Field centered on one cell. Bone marrow aspirate smear:
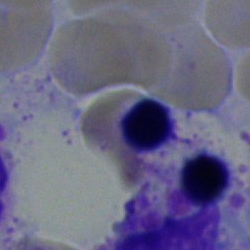Specimen: bone marrow smear.
Classification: erythroblast.